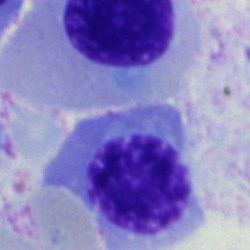 Showing a nucleated red blood cell.